Bone marrow aspirate smear
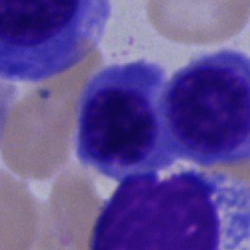

An erythroblast.